Bone marrow aspirate smear. Cropped around one cell. MGG-stained
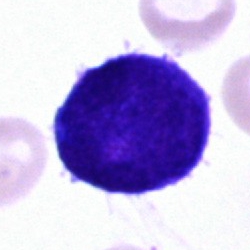A blast.